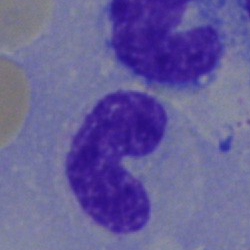Specimen: bone marrow aspirate smear.
Cell type: stab cell.
Lineage: myeloid.